Bone marrow smear · May-Grünwald-Giemsa/Pappenheim stain — 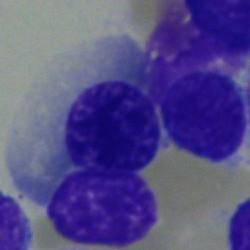The cell is normoblast.